Brightfield, 40× oil-immersion objective · bone marrow smear · single-cell crop.
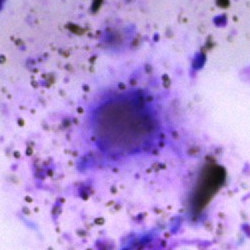Artifact.